Field centered on one cell; bone marrow smear; Pappenheim-stained.
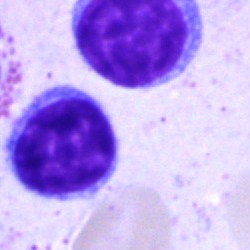
Q: What is the morphological classification of this cell?
A: Lymphocyte.